Bone marrow aspirate smear: 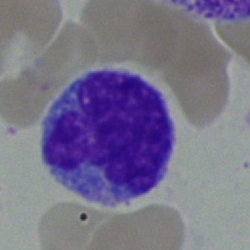

Q: Which cell type is shown here?
A: Monocyte.